Bone marrow smear: 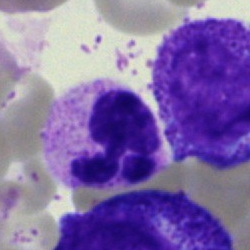

The cell is segmented neutrophil.